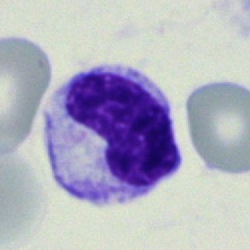
Bone marrow aspirate smear, cell at the center — band-form neutrophil.